Bone marrow smear — 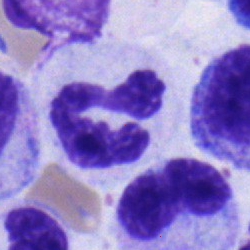Q: Identify the cell.
A: This is a polymorphonuclear neutrophil.